Bone marrow smear.
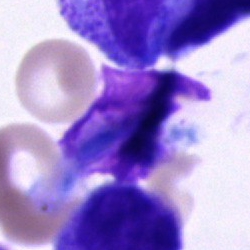Classification: artifact.